Bone marrow aspirate smear:
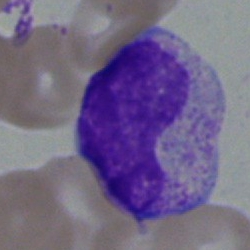 Morphology consistent with a metamyelocyte.